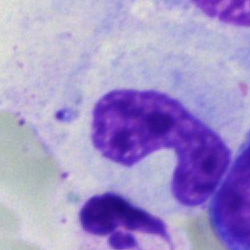
Cell at the center identified as a band-form neutrophil.